Field centered on one cell. Bone marrow aspirate smear:
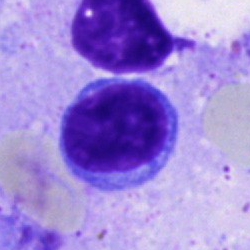 Q: What cell is this?
A: Lymphocyte.